Bone marrow aspirate smear: 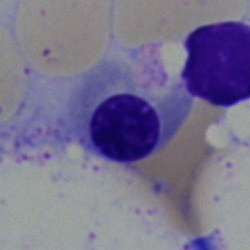

Q: What cell is this?
A: An erythroblast.